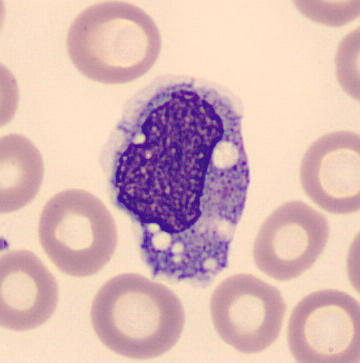 Cell at the center identified as a monocyte.

Peripheral blood smear.